Bone marrow aspirate smear — 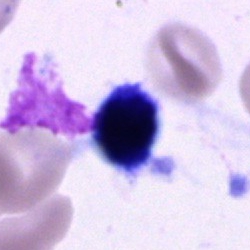 An unidentifiable cell.